MGG-stained; bone marrow smear:
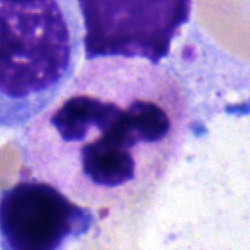
Morphology consistent with a neutrophil (segmented).